Bone marrow smear
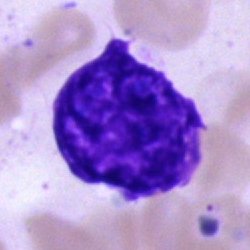Cell type — artefact.